Bone marrow smear — 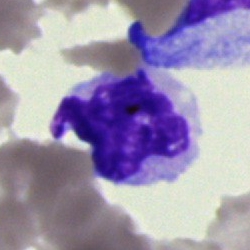
The cell is artefact.